Bone marrow aspirate smear; field centered on one cell:
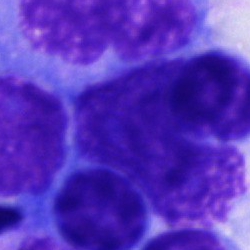
The classification is unidentifiable cell.